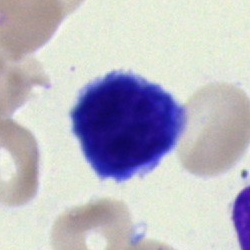 An erythroblast on a bone marrow smear.